250×250 px · single-cell crop · bone marrow aspirate smear — 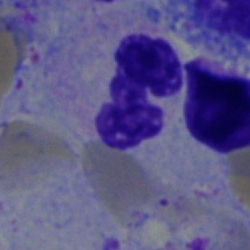 {"cell_type": "polymorphonuclear neutrophil"}